Romanowsky-type stain; peripheral blood film — 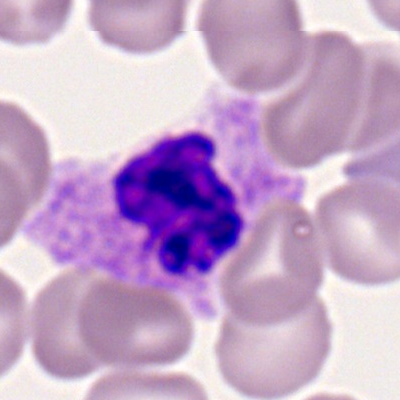Q: Which cell type is shown here?
A: It is a segmented neutrophil.